Bone marrow smear — 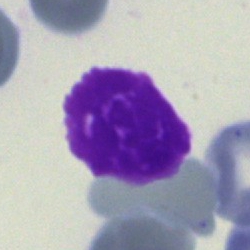 Cell type = artifact.